May-Grünwald-Giemsa stain · bone marrow aspirate smear: 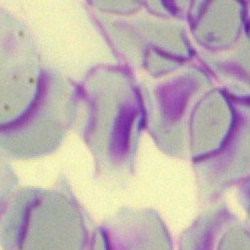

{"cell_type": "artifact"}